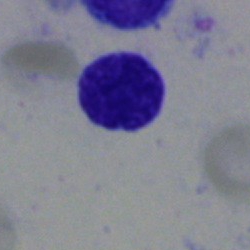

Specimen: bone marrow aspirate smear.
Classification: lymphocyte.
Lineage: lymphoid.